Bone marrow smear — 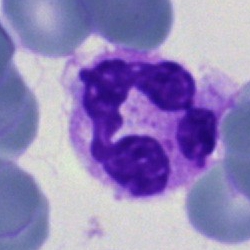
Neutrophil (segmented).